Bone marrow smear; 40× objective, oil immersion: 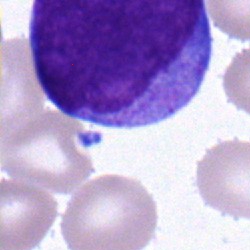 Cell = blast.